Bone marrow smear
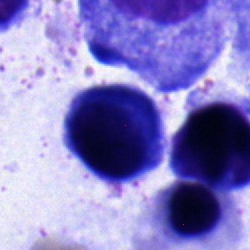

Specimen: bone marrow aspirate smear.
Classification: plasmacyte.
Lineage: lymphoid.